Bone marrow aspirate smear — 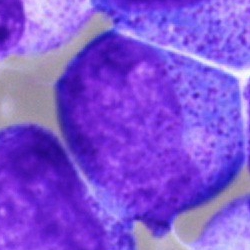
Morphology consistent with a progranulocyte.